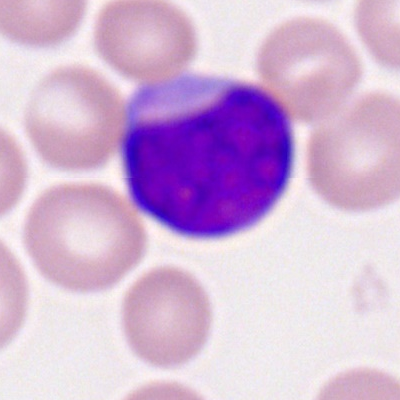
Cell: myeloblast.